Bone marrow smear: 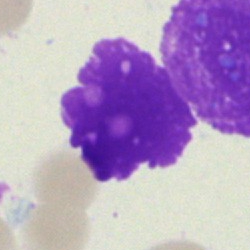
Cell at the center identified as an artifact.